Bone marrow aspirate smear — 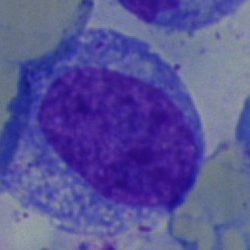 Specimen: bone marrow smear.
Cell: progranulocyte.
Lineage: myeloid.